Bone marrow smear
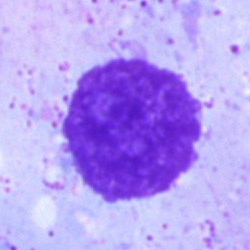
Specimen: bone marrow aspirate smear.
Classification: artifact.